Bone marrow smear. 40× objective, oil immersion
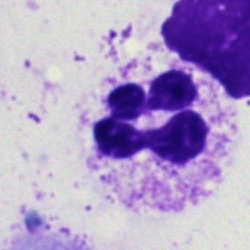 Q: What cell is this?
A: It is a segmented neutrophil.